Peripheral blood smear
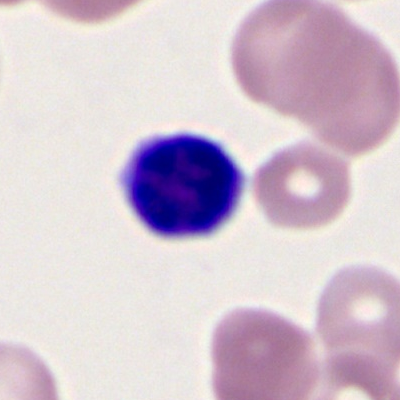 The morphological class is lymphocyte.